250×250 px · brightfield microscopy, 40× oil immersion · bone marrow smear:
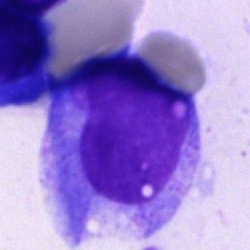

Impression → progranulocyte.